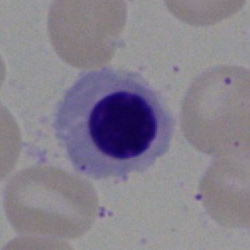Q: What cell is this?
A: It is a nucleated red cell.